Bone marrow aspirate smear: 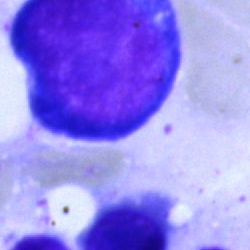
Q: Which cell type is shown here?
A: Pronormoblast.